Cell of interest centered in the field; peripheral blood smear: 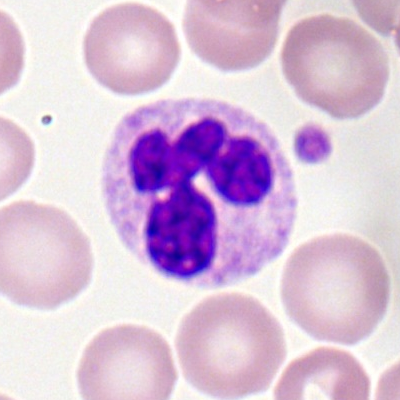 Polymorphonuclear neutrophil.